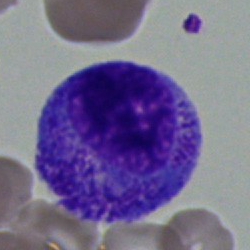 The cell shown is a progranulocyte.